250 by 250 pixels; 40× objective, oil immersion; bone marrow smear — 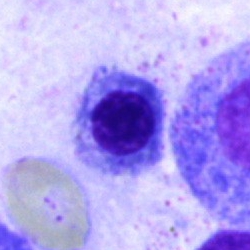

Morphological class: normoblast.